Single-cell crop · bone marrow smear — 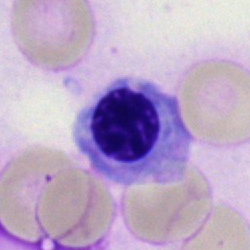

A normoblast.